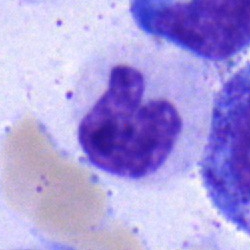
Bone marrow smear showing a stab cell.